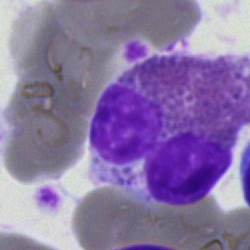Cell type: eosinophilic granulocyte.